Bone marrow aspirate smear.
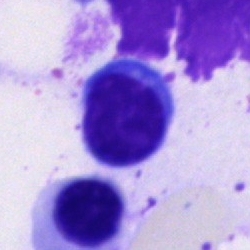 Morphology → lymphocyte.